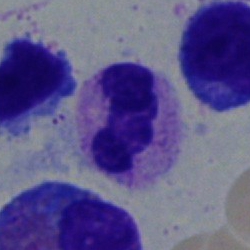 Q: Identify the cell.
A: It is a metamyelocyte.